Bone marrow smear. Cropped around one cell:
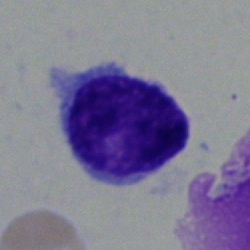
A lymphocyte.